Bone marrow aspirate smear.
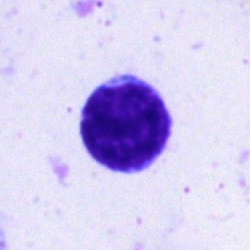

Q: What cell is this?
A: A lymphocyte.